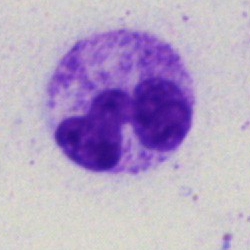 Impression → segmented neutrophil.